Bone marrow smear:
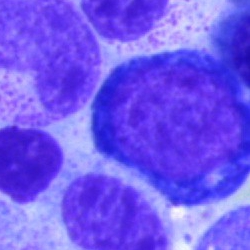
Specimen: bone marrow smear.
Cell type: proerythroblast.